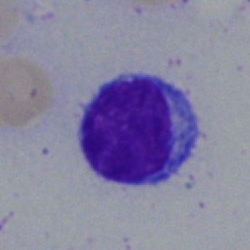
Impression → lymphocyte.